Bone marrow smear — 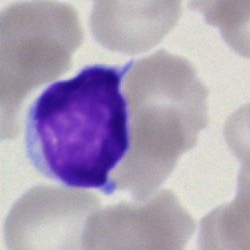Cell = lymphocyte.